Peripheral blood film: 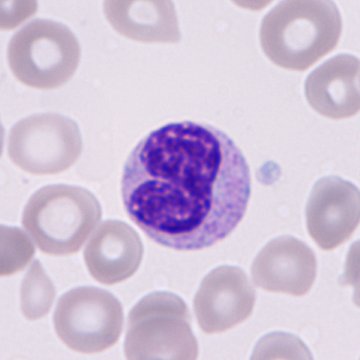
This is a granulocyte precursor.